Bone marrow smear; 40× oil immersion
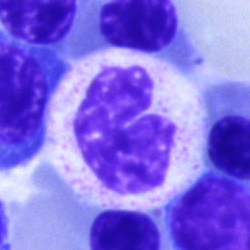
Impression → band neutrophil.